Bone marrow smear; MGG-stained — 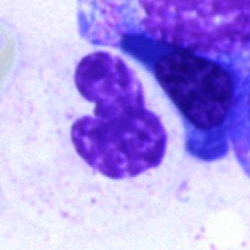Cell = segmented neutrophil.